Bone marrow aspirate smear: 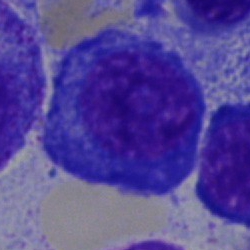
Cell type: plasma cell.